250×250 · bone marrow aspirate smear · cell of interest centered in the field: 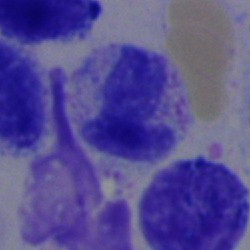 {"cell_type": "stab cell", "lineage": "myeloid"}